Bone marrow smear:
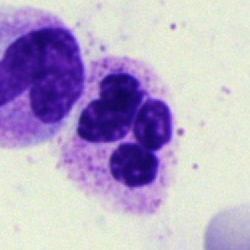

{"cell_type": "neutrophil (segmented)", "lineage": "myeloid"}